MGG-stained; bone marrow aspirate smear: 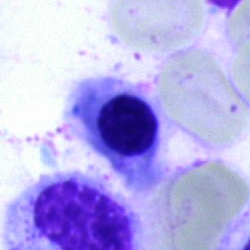 Specimen: bone marrow aspirate smear.
Morphological class: erythroblast.
Lineage: erythroid.